Bone marrow smear. MGG-stained: 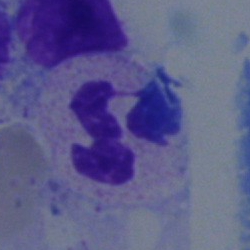
Polymorphonuclear neutrophil.